Bone marrow aspirate smear: 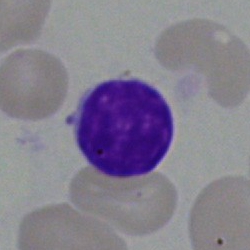Impression — lymphocyte.